Bone marrow smear. 250×250 px: 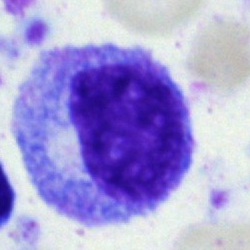Morphology → promyelocyte.